Single-cell crop · 40× objective, oil immersion · bone marrow aspirate smear:
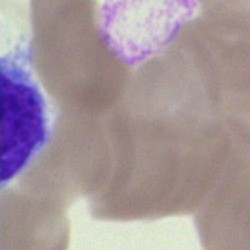
Impression — artifact.